Peripheral blood film:
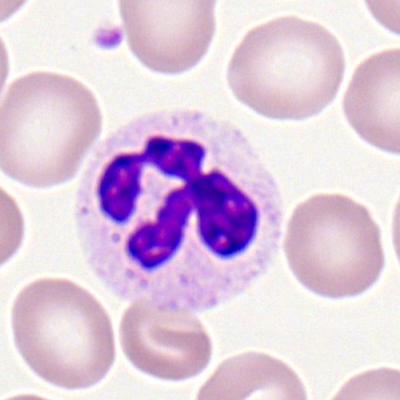
A neutrophil (segmented).